Peripheral blood film · M8 digital microscope (Precipoint), 100× oil immersion.
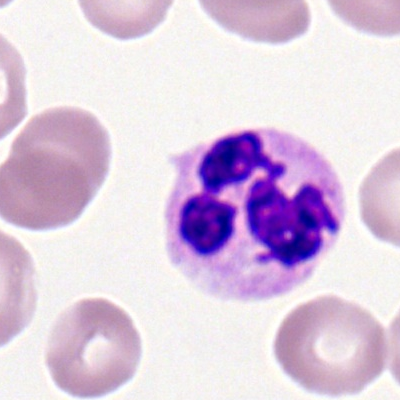

Morphology → segmented neutrophil.